Bone marrow smear: 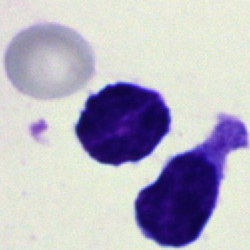

The cell shown is a lymphocyte.